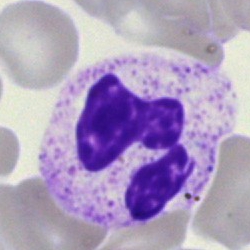Classification — segmented neutrophil.